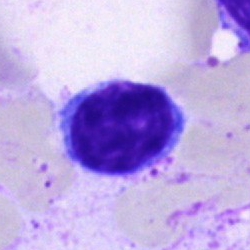Cell type = lymphocyte.